250×250 px · bone marrow aspirate smear
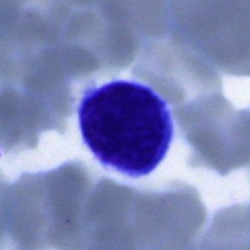

Cell = lymphocyte.